Bone marrow smear · 250 by 250 pixels · cropped around one cell — 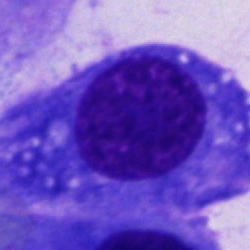
Morphology → cell not matching the other categories.